Peripheral blood film; Romanowsky-stained; 100× oil immersion: 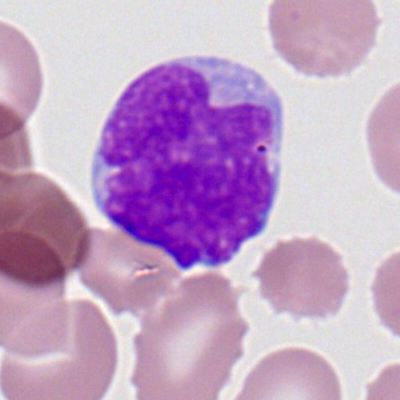

The cell shown is a myeloid blast.